Peripheral blood film; field centered on one cell; automated cell imaging (CellaVision DM96): 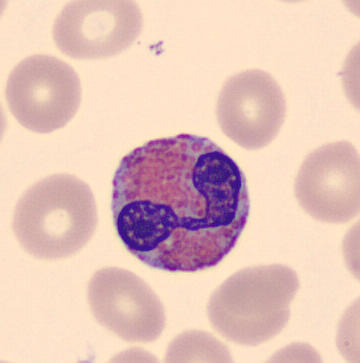
Impression → eosinophil.